Bone marrow smear:
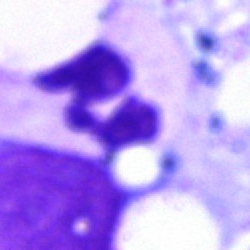

Q: What is shown here?
A: Neutrophil (segmented).